Bone marrow aspirate smear: 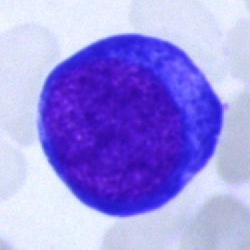 The cell shown is a pronormoblast.